Bone marrow aspirate smear.
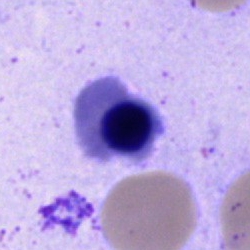

Showing a nucleated red blood cell.